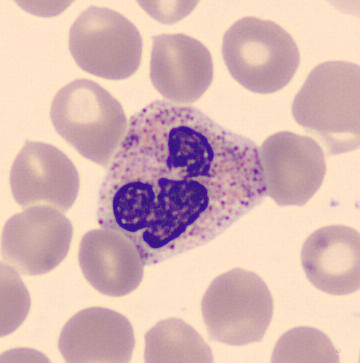

The cell type is polymorphonuclear neutrophil.